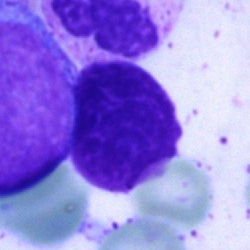Single-cell crop from a bone marrow smear: lymphocyte.